Cropped around one cell · May-Grünwald-Giemsa stain · bone marrow smear:
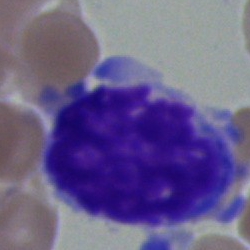

A blast.